Bone marrow aspirate smear — 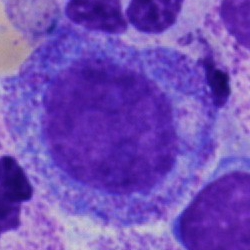 Q: What is the morphological classification of this cell?
A: This is a progranulocyte.